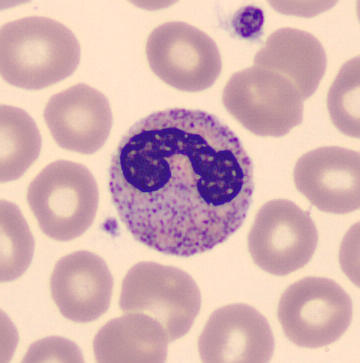

Peripheral blood smear · May Grünwald-Giemsa stain · CellaVision DM96 digital cell image. Q: What is this?
A: It is a stab cell.